Bone marrow aspirate smear: 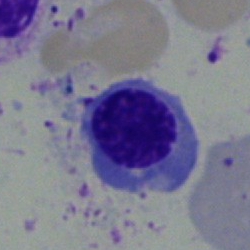
This is a nucleated red cell.